Image size 250×250 · bone marrow aspirate smear.
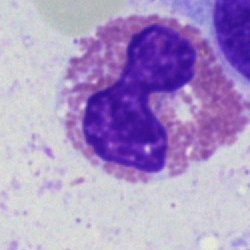
Showing an eosinophilic granulocyte.